M8 digital microscope (Precipoint), 100× oil immersion; peripheral blood smear; field centered on one cell.
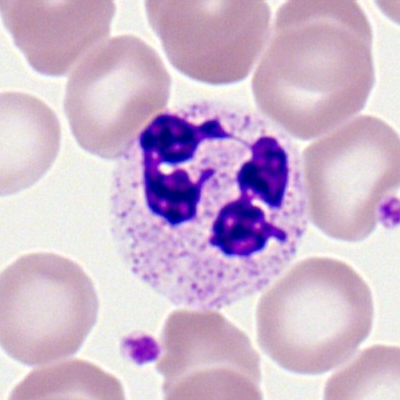
Morphology consistent with a neutrophil (segmented).